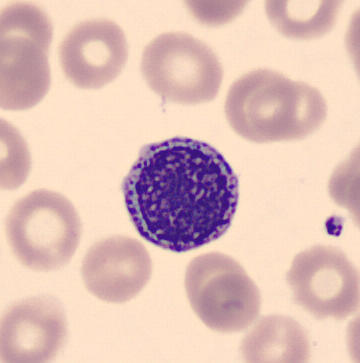
Q: What is this?
A: A myelocyte.

Peripheral blood film.